Image size 250×250; bone marrow smear; brightfield, 40× oil-immersion objective:
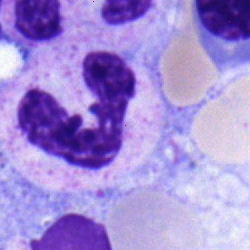

Cell at the center identified as a segmented neutrophil.